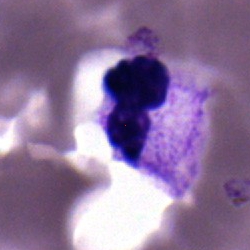Single-cell crop from a bone marrow smear: polymorphonuclear neutrophil.